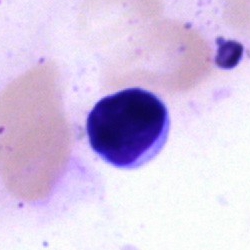 The cell shown is a lymphocyte.